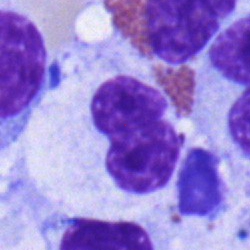This is a band neutrophil.